Field centered on one cell. 250 by 250 pixels. Bone marrow smear — 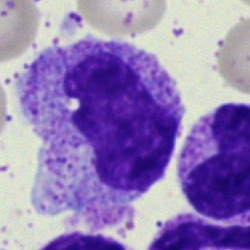
{"cell_type": "metamyelocyte", "lineage": "myeloid"}